Single-cell crop; bone marrow aspirate smear.
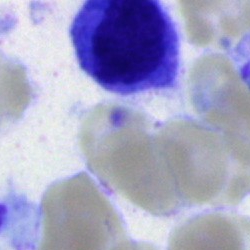 Showing an unidentifiable cell.